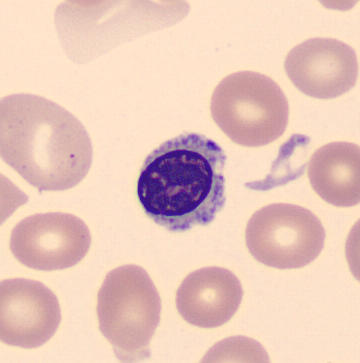
Image: Peripheral blood film.

Classification — nucleated red blood cell.